Bone marrow smear. Brightfield, 40× oil-immersion objective. Image size 250×250: 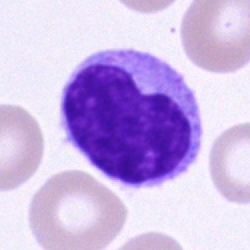 Classification = lymphocyte.